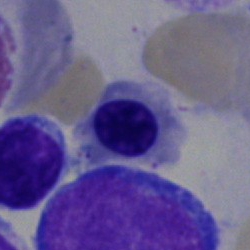

Cell type — normoblast.